Bone marrow smear · 40× objective, oil immersion · single-cell crop
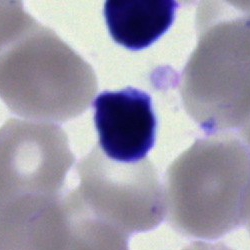

Impression — lymphocyte.